Bone marrow smear:
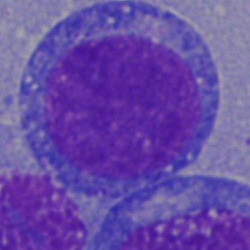 Specimen: bone marrow smear.
Morphological class: blast.